Romanowsky stain. Peripheral blood smear:
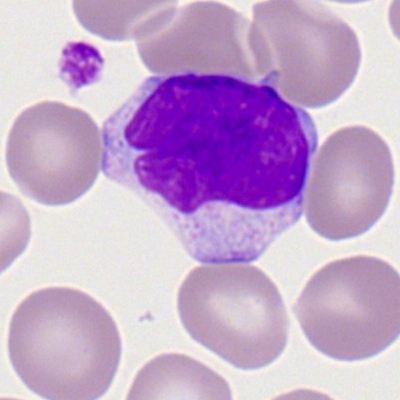

Impression → typical lymphocyte.